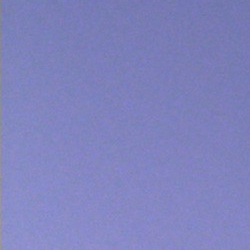 Cell at the center identified as an artefact.